Field centered on one cell. MGG-stained. Bone marrow smear:
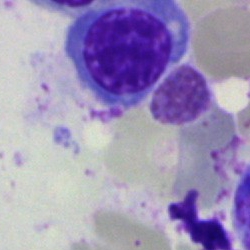

This is an erythroblast.